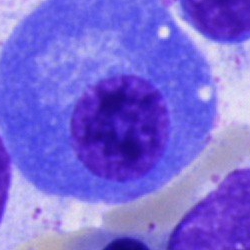
Cell type = plasma cell.